Bone marrow smear — 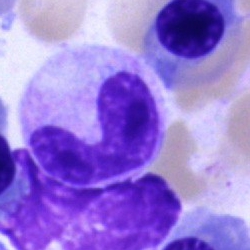

Q: What is the morphological classification of this cell?
A: A band-form neutrophil.